Bone marrow aspirate smear; MGG-stained; 250 by 250 pixels.
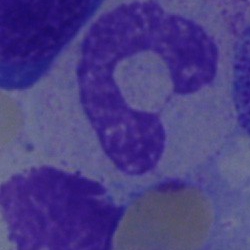
Stab cell.